Bone marrow aspirate smear; 250×250 px; May-Grünwald-Giemsa/Pappenheim stain:
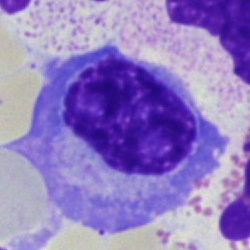

A plasma cell.